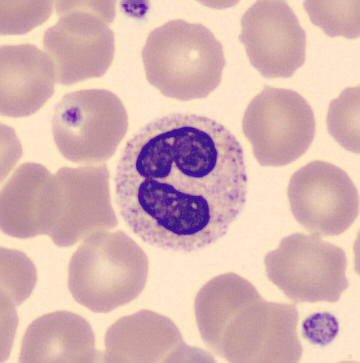Q: Identify the cell.
A: Segmented neutrophil.